Bone marrow smear · brightfield, 40× oil-immersion objective.
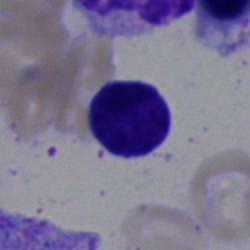 Q: Identify the cell.
A: This is a lymphocyte.